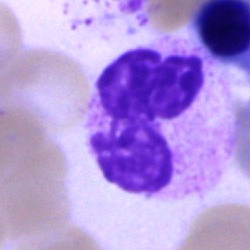

The cell shown is a neutrophil (segmented).